Bone marrow aspirate smear: 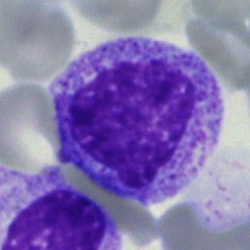Myelocyte.